Bone marrow aspirate smear:
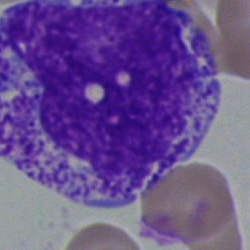 Q: Identify the cell.
A: It is a myelocyte.